40× objective, oil immersion. Bone marrow smear
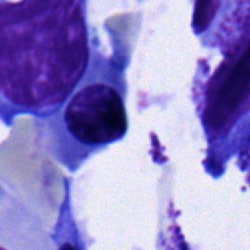
Specimen: bone marrow aspirate smear.
Classification: nucleated red blood cell.
Lineage: erythroid.